Bone marrow aspirate smear. Cropped around one cell: 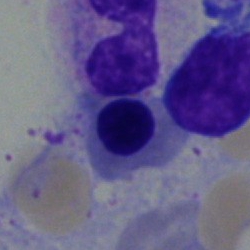

Classification — nucleated red blood cell.